May-Grünwald-Giemsa stain. Bone marrow aspirate smear. 250×250: 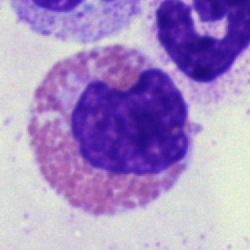 Cell type — eosinophil.